Field centered on one cell · bone marrow smear: 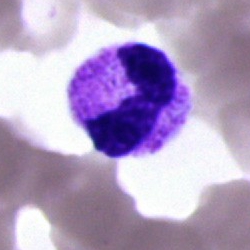Q: What cell is this?
A: A neutrophil (segmented).